Bone marrow aspirate smear; 250 by 250 pixels; May-Grünwald-Giemsa/Pappenheim stain:
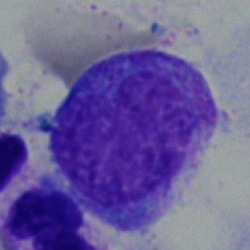
Specimen: bone marrow smear.
Classification: promyelocyte.